Bone marrow aspirate smear.
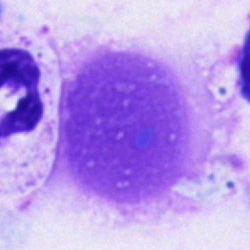This is an artifact.